Bone marrow aspirate smear: 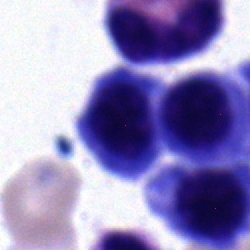

Cell = normoblast.